Bone marrow aspirate smear
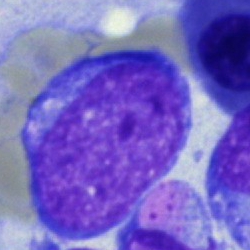 Impression → blast cell.